Image size 250×250; Pappenheim-stained; bone marrow aspirate smear:
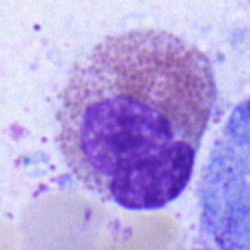 {"cell_type": "eosinophil"}